Bone marrow aspirate smear: 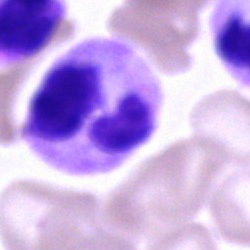 Cell at the center identified as a polymorphonuclear neutrophil.